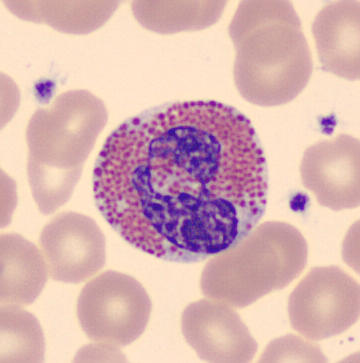

Specimen: peripheral blood film.
Cell: eosinophilic granulocyte.